Image size 250×250 · bone marrow smear.
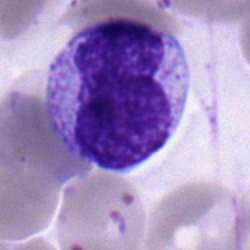

Classification — neutrophil (band).